Bone marrow smear.
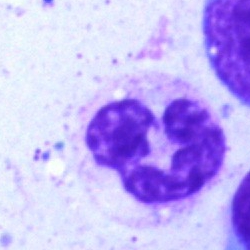 Showing a polymorphonuclear neutrophil.